Bone marrow smear; 250 by 250 pixels; cell of interest centered in the field.
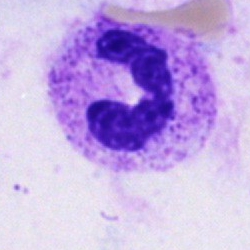 A neutrophil (segmented).